Bone marrow smear.
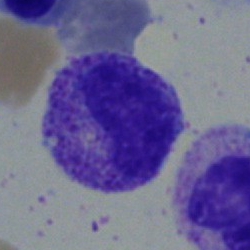

Metamyelocyte.